250 by 250 pixels; bone marrow aspirate smear; field centered on one cell — 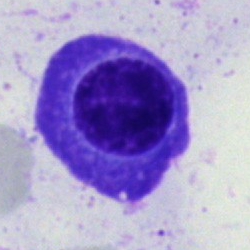 A plasmacyte.